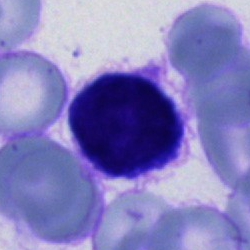Single-cell crop from a bone marrow smear: unidentifiable cell.